Bone marrow smear. 250 by 250 pixels: 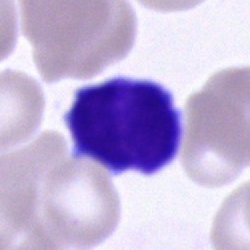
A lymphocyte.